Bone marrow smear.
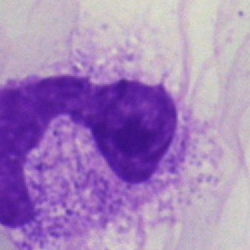
This is a band-form neutrophil.